Bone marrow aspirate smear. May-Grünwald-Giemsa/Pappenheim stain — 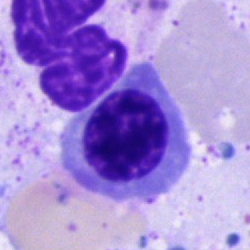 Cell at the center identified as a normoblast.